Bone marrow smear — 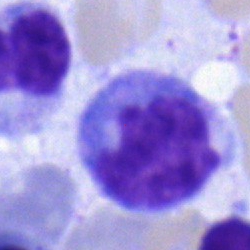

Q: Which cell type is shown here?
A: Monocyte.